40× objective, oil immersion; bone marrow smear; field centered on one cell
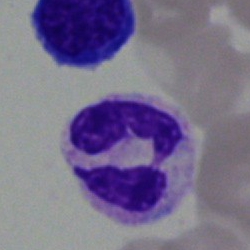

Morphology — segmented neutrophil.